Bone marrow aspirate smear
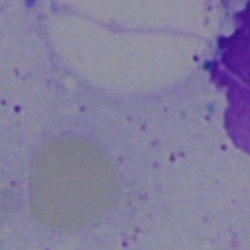Q: What is shown here?
A: An artifact.